250×250 px. Bone marrow aspirate smear
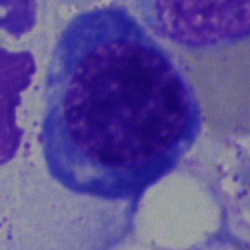

Specimen: bone marrow smear.
Morphological class: normoblast.
Lineage: erythroid.